100× oil immersion · 400 by 400 pixels · peripheral blood film:
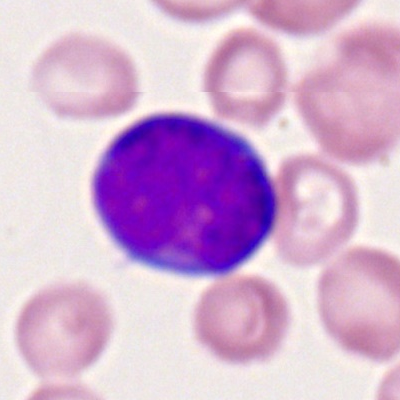

Q: What cell is this?
A: This is a myeloid blast.